Bone marrow aspirate smear · image size 250×250 — 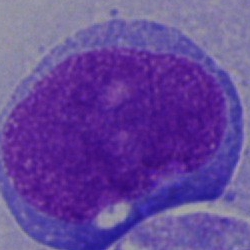

Showing a blast.